Bone marrow aspirate smear. 250×250
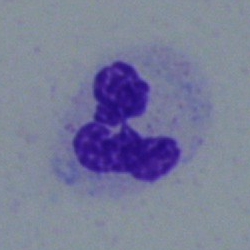Specimen: bone marrow aspirate smear.
Classification: polymorphonuclear neutrophil.